Cropped around one cell; bone marrow aspirate smear; brightfield microscopy, 40× oil immersion:
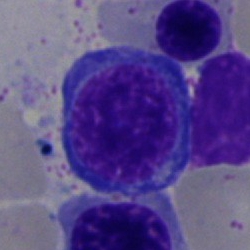 Morphology consistent with a normoblast.